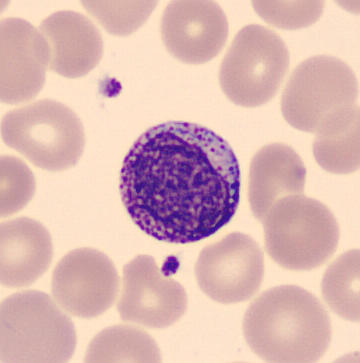
Identified as a myelocyte.
Acquisition: Peripheral blood film.